Peripheral blood smear: 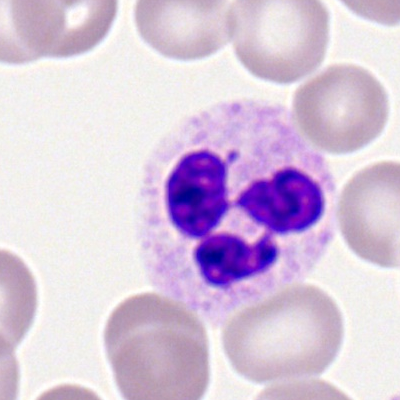This is a segmented neutrophil.